Bone marrow smear: 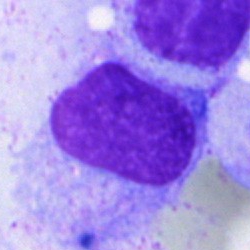
Specimen: bone marrow smear.
Classification: artefact.